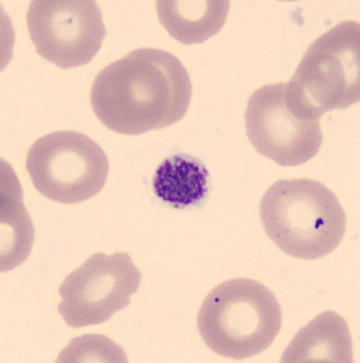 Image: Peripheral blood film.

A platelet.